Bone marrow smear
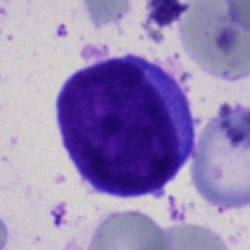
This is a blast cell.